Brightfield, 40× oil-immersion objective. Bone marrow aspirate smear:
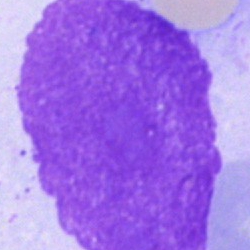 {"cell_type": "artifact"}